250×250; bone marrow aspirate smear
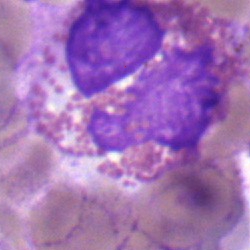 Specimen: bone marrow smear.
Classification: eosinophilic granulocyte.
Lineage: myeloid.